Bone marrow smear
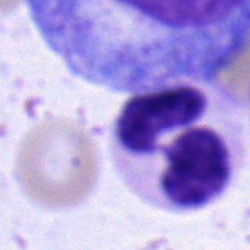 This is a neutrophil (segmented).